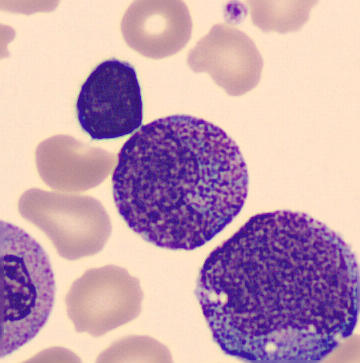 Progranulocyte.
Acquisition: Peripheral blood smear.